Brightfield microscopy, 40× oil immersion; bone marrow aspirate smear; May-Grünwald-Giemsa stain:
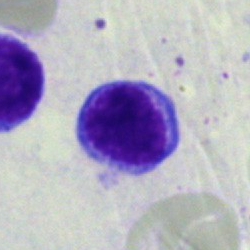Q: What type of cell is this?
A: This is a lymphocyte.